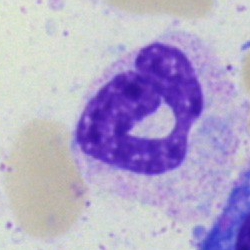
Cell — neutrophil (segmented).